Bone marrow aspirate smear
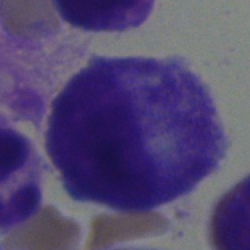 Impression — myelocyte.